Bone marrow smear: 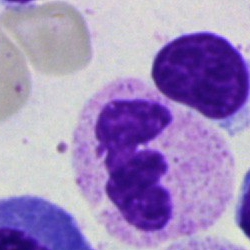Cell at the center identified as a neutrophil (segmented).